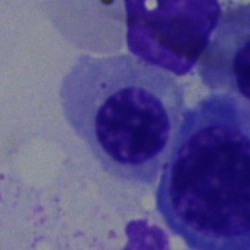
A nucleated red blood cell.